Peripheral blood film; 400×400 px: 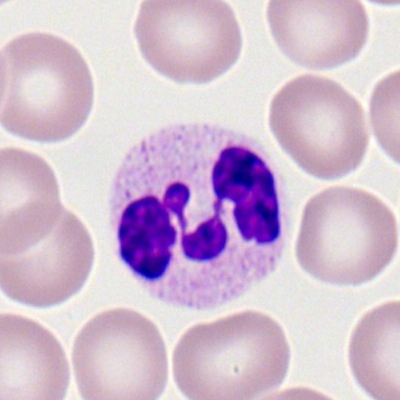

Classification — neutrophil (segmented).